Bone marrow aspirate smear — 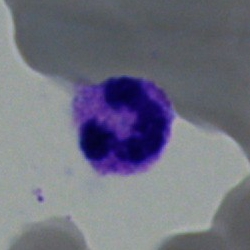

Neutrophil (segmented).